May Grünwald-Giemsa stain. Peripheral blood smear
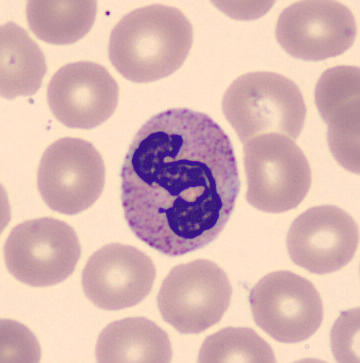
Q: What is this?
A: This is a polymorphonuclear neutrophil.